MGG-stained. Bone marrow smear.
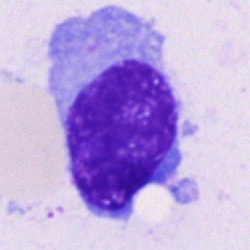 Specimen: bone marrow aspirate smear.
Morphological class: plasma cell.